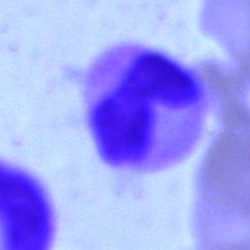

Q: What cell is this?
A: A band neutrophil.